Bone marrow smear:
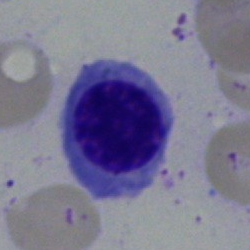
Morphological class = nucleated red cell.